Peripheral blood film. Romanowsky-stained.
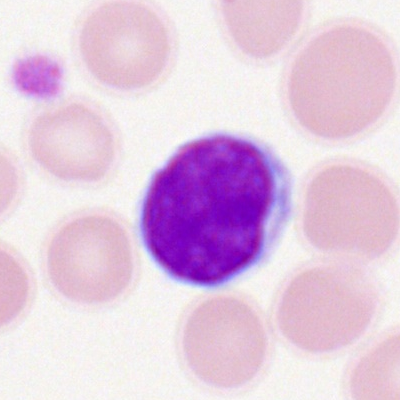
The classification is lymphocyte.